Cell of interest centered in the field · bone marrow smear — 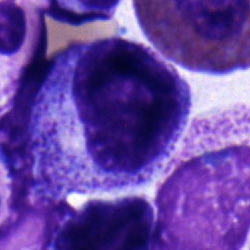Showing a myelocyte.